Bone marrow aspirate smear — 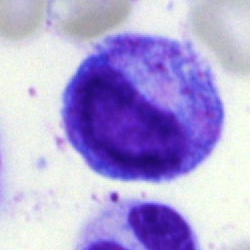
Cell type = myelocyte.